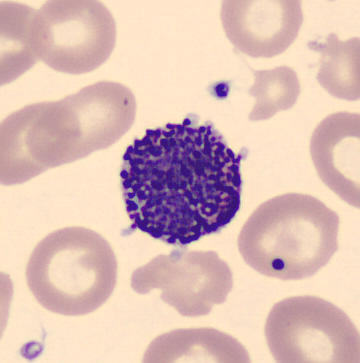

Preparation: CellaVision DM96 · image size 360×363 · peripheral blood film. Showing a basophil.